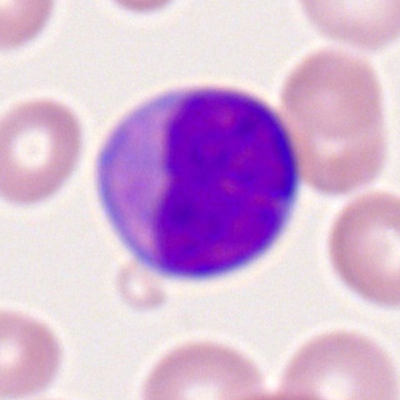 Cell type = myeloid blast.